Romanowsky-stained; peripheral blood smear:
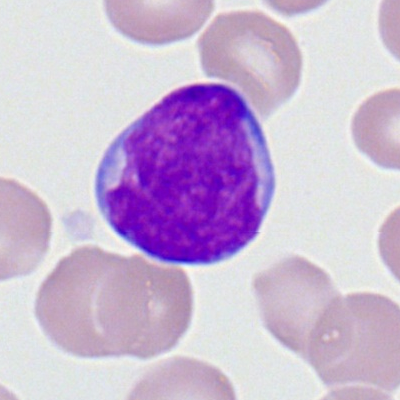Classification: myeloid blast.